Bone marrow smear · May-Grünwald-Giemsa/Pappenheim stain.
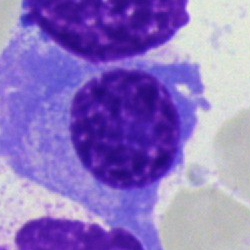The cell shown is a plasmacyte.